Bone marrow smear: 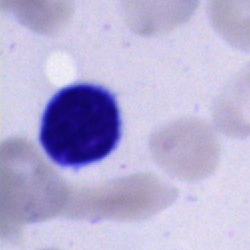 The morphological class is unidentifiable cell.